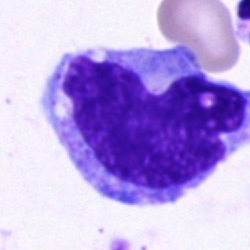

Specimen: bone marrow smear.
Morphological class: monocyte.
Lineage: myeloid.